40× oil immersion. Bone marrow smear: 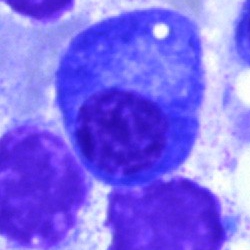
Specimen: bone marrow aspirate smear.
Cell type: plasma cell.
Lineage: lymphoid.